Bone marrow aspirate smear. Field centered on one cell
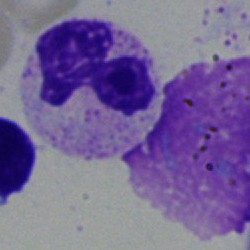 Classification = segmented neutrophil.